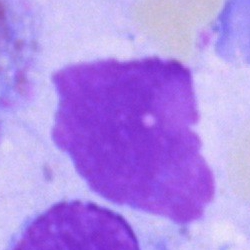 Classification — artefact.